Bone marrow smear:
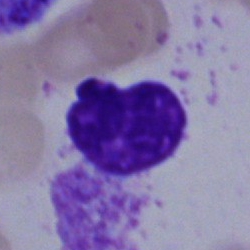

Morphology — artefact.